Brightfield microscopy, 40× oil immersion; cropped around one cell; bone marrow smear
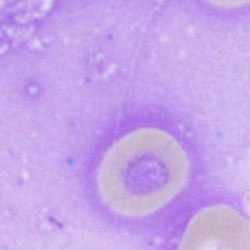Impression — artefact.